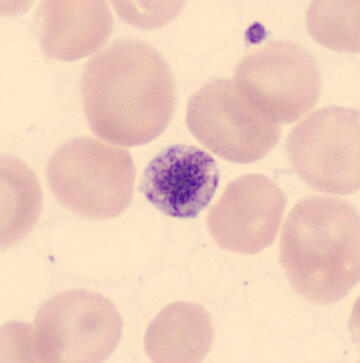

May Grünwald-Giemsa stain · CellaVision DM96 · peripheral blood film.
Identified as a thrombocyte.